Bone marrow aspirate smear:
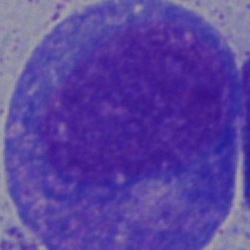
Specimen: bone marrow smear.
Morphological class: promyelocyte.
Lineage: myeloid.